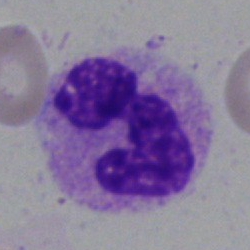

Q: What is shown here?
A: It is a segmented neutrophil.